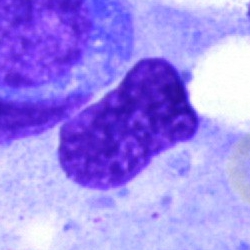

Bone marrow smear showing an artefact.